Cell of interest centered in the field · bone marrow aspirate smear — 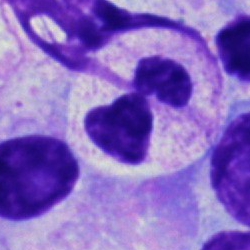

A segmented neutrophil.